Bone marrow smear.
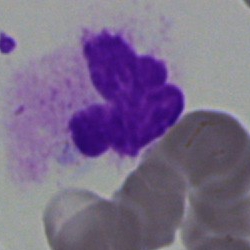Q: What is the morphological classification of this cell?
A: This is a stab cell.